Bone marrow aspirate smear. May-Grünwald-Giemsa stain — 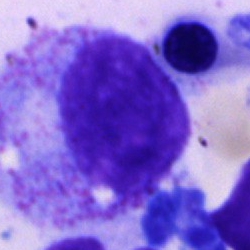 {"cell_type": "promyelocyte", "lineage": "myeloid"}